400 by 400 pixels; Romanowsky stain; peripheral blood film.
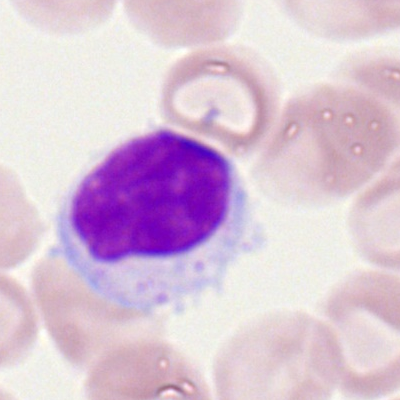The cell shown is a lymphocyte.